Bone marrow smear · 250 by 250 pixels: 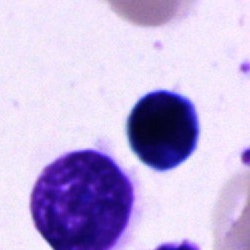
{"cell_type": "unidentifiable cell"}